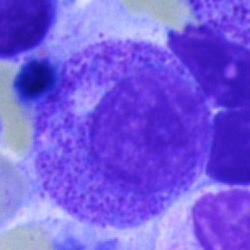Specimen: bone marrow aspirate smear.
Cell type: myelocyte.
Lineage: myeloid.